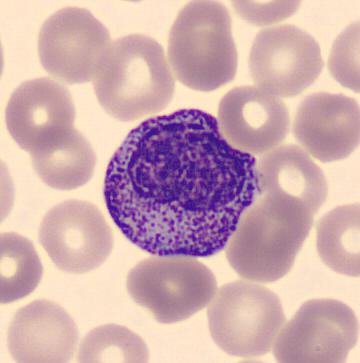
Specimen: peripheral blood smear.
Cell: myelocyte.
Lineage: myeloid.
MGG stain.